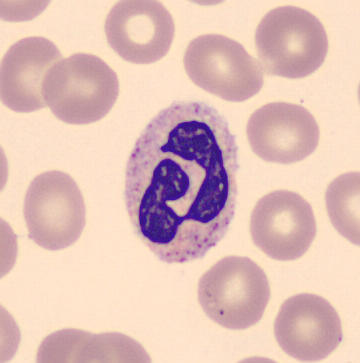 Q: What cell is this?
A: A polymorphonuclear neutrophil.
Peripheral blood smear.